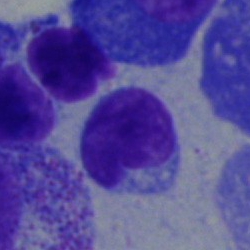

The classification is lymphocyte.